Bone marrow aspirate smear.
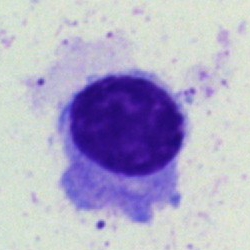
Classification: lymphocyte.